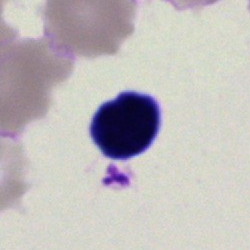An artifact.